Bone marrow smear — 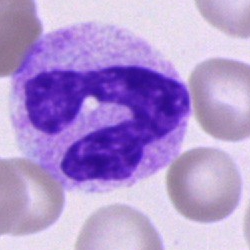 Cell — neutrophil (band).